Peripheral blood smear:
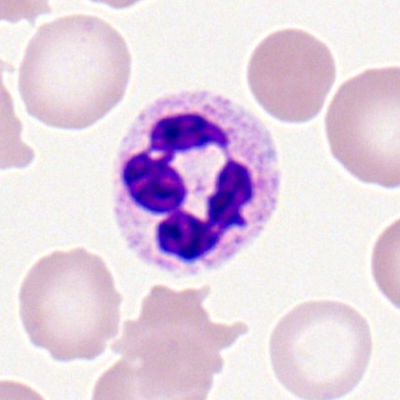
Q: Which cell type is shown here?
A: It is a neutrophil (segmented).